Bone marrow aspirate smear:
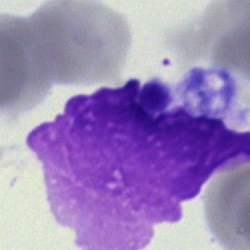

The cell shown is an artefact.